Bone marrow aspirate smear: 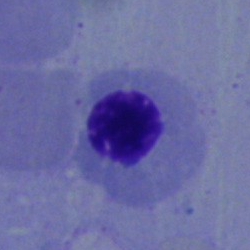Morphology → erythroblast.